Bone marrow aspirate smear
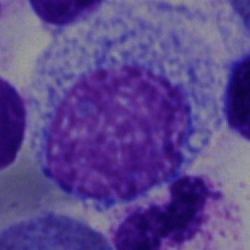 Impression — progranulocyte.